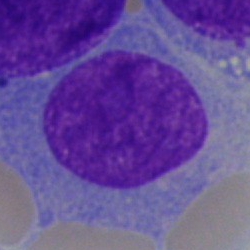

Single-cell crop from a bone marrow smear: blast.